Bone marrow aspirate smear — 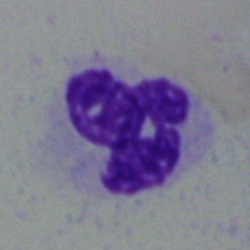

Cell: neutrophil (segmented).